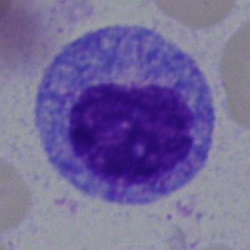
The cell shown is a promyelocyte.